Bone marrow smear — 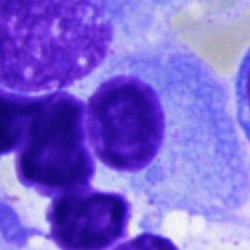
A plasmacyte.